Bone marrow aspirate smear. Field centered on one cell.
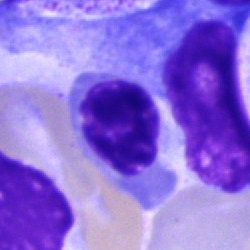A normoblast.